400×400 · peripheral blood film:
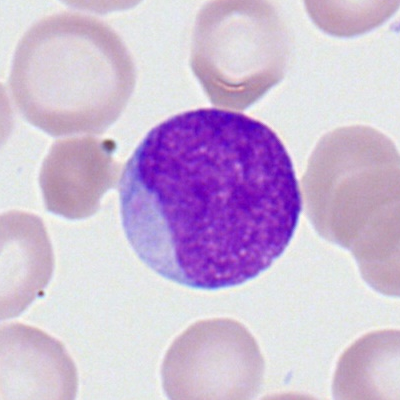
Q: What type of cell is this?
A: A myeloid blast.